Bone marrow smear: 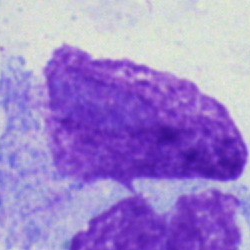

Cell type — artefact.